Bone marrow smear:
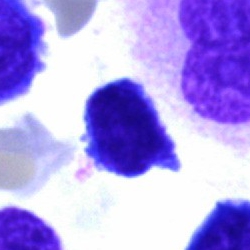Cell type — lymphocyte.